250×250; bone marrow smear.
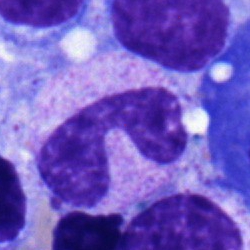

The morphological class is stab cell.